Bone marrow smear
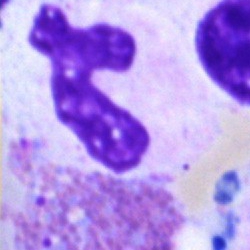 Q: What is shown here?
A: This is an artefact.